Single-cell crop; 250×250; bone marrow smear — 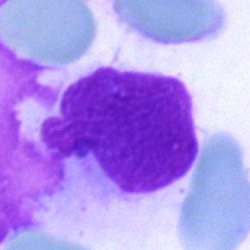 Cell = artifact.